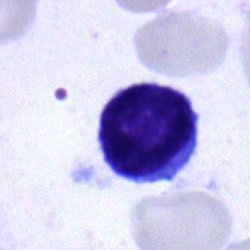

Morphology → lymphocyte.